Bone marrow smear. 40× oil immersion. MGG-stained: 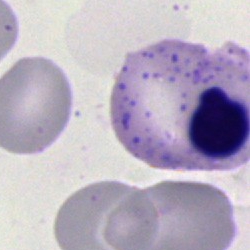Specimen: bone marrow aspirate smear.
Cell type: nucleated red cell.
Lineage: erythroid.